Bone marrow aspirate smear — 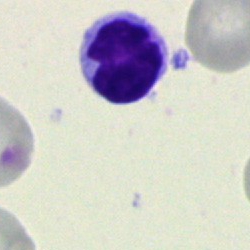
Showing a lymphocyte.